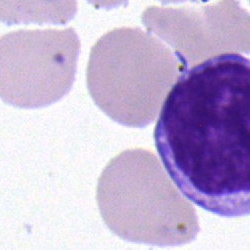
Showing a lymphocyte.